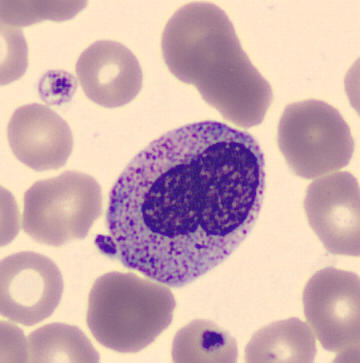Peripheral blood film.
Q: Which cell type is shown here?
A: Metamyelocyte.